Bone marrow aspirate smear — 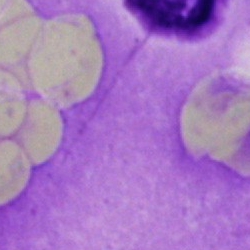
Cell type: artefact.